250 by 250 pixels; bone marrow smear; single-cell crop: 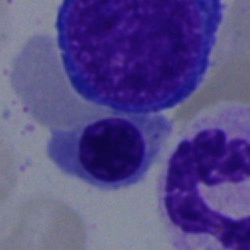
Morphology consistent with a normoblast.